Pappenheim-stained · bone marrow aspirate smear · cell of interest centered in the field: 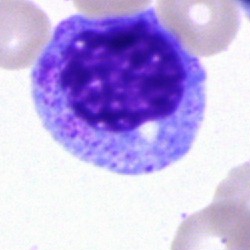

Morphology → promyelocyte.